Bone marrow smear:
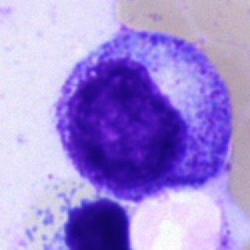 A promyelocyte.